Bone marrow aspirate smear; 40× objective, oil immersion:
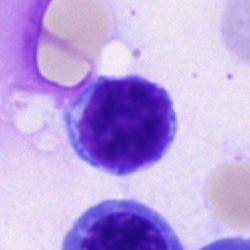

This is a lymphocyte.